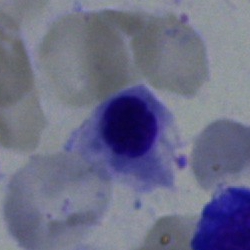

Showing a normoblast.